250×250; single-cell crop; bone marrow aspirate smear
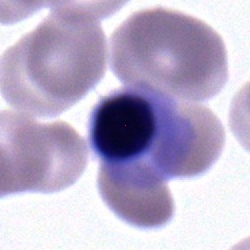Specimen: bone marrow smear.
Cell: erythroblast.